Brightfield, 40× oil-immersion objective. Image size 250×250. Bone marrow aspirate smear: 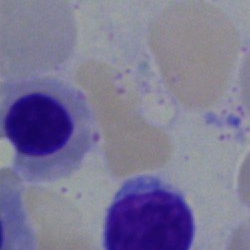 Cell at the center identified as a normoblast.